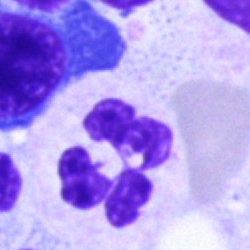

Bone marrow smear showing a segmented neutrophil.